Bone marrow smear.
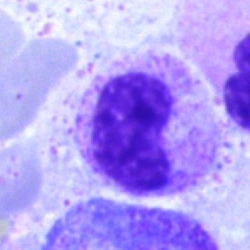 {"cell_type": "metamyelocyte", "lineage": "myeloid"}